Bone marrow aspirate smear — 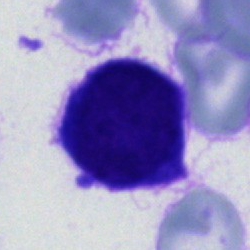
Showing an unidentifiable cell.